MGG-stained · bone marrow aspirate smear
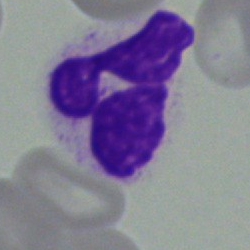Impression — segmented neutrophil.